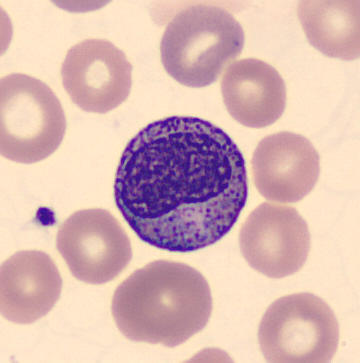

Q: What is the morphological classification of this cell?
A: This is a metamyelocyte.